May-Grünwald-Giemsa/Pappenheim stain. Bone marrow smear:
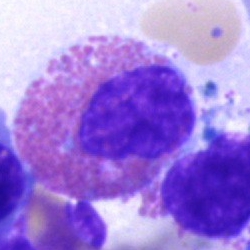Cell at the center identified as an eosinophil.